Bone marrow aspirate smear:
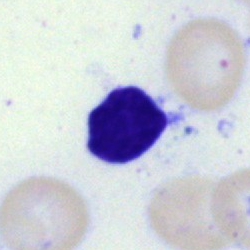Showing a lymphocyte.